Romanowsky-stained; peripheral blood smear; 100× objective, oil immersion
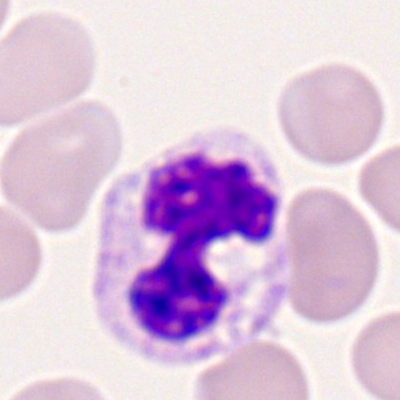 Specimen: peripheral blood smear.
Cell: neutrophil (segmented).
Lineage: myeloid.